Bone marrow smear — 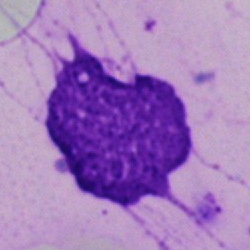 Q: What is shown here?
A: Artifact.